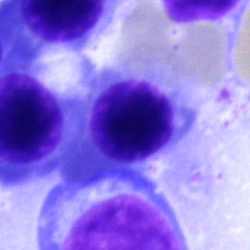
Q: Which cell type is shown here?
A: An erythroblast.